Bone marrow smear. Brightfield, 40× oil-immersion objective — 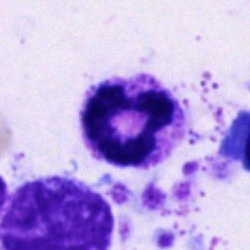
Q: What cell is this?
A: Segmented neutrophil.